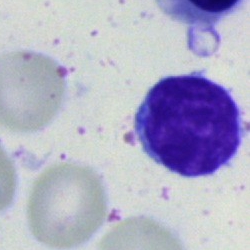

The cell shown is a lymphocyte.